Bone marrow aspirate smear — 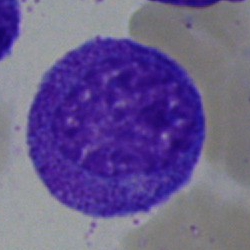
Specimen: bone marrow aspirate smear.
Classification: progranulocyte.
Lineage: myeloid.